Bone marrow smear. Cropped around one cell.
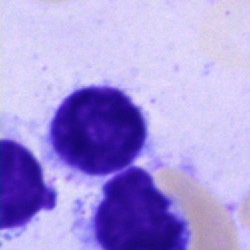
Cell at the center identified as a lymphocyte.